Image size 400×400. Peripheral blood smear:
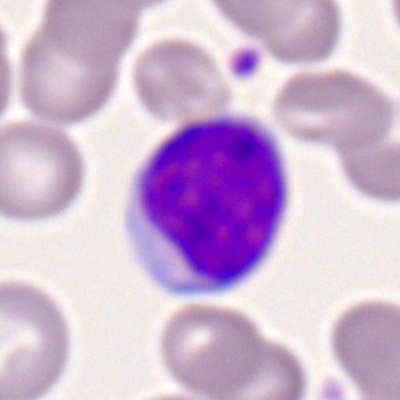

The cell shown is a typical lymphocyte.